Bone marrow aspirate smear; cell of interest centered in the field
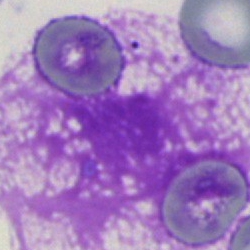
Impression — artifact.